May-Grünwald-Giemsa stain · cropped around one cell · bone marrow smear
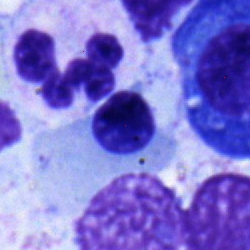 Morphological class = normoblast.